Bone marrow aspirate smear.
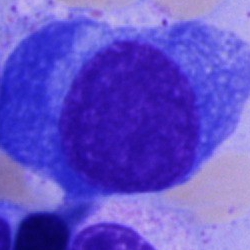

Cell at the center identified as a plasmacyte.